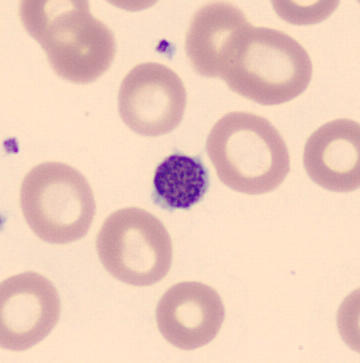

Morphology consistent with a platelet.